Bone marrow smear · May-Grünwald-Giemsa/Pappenheim stain — 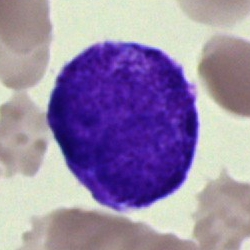

The cell shown is a progranulocyte.